Peripheral blood film — 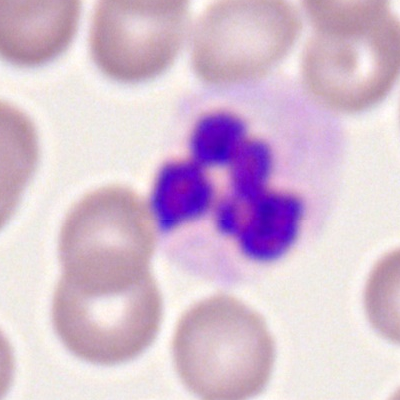
The classification is polymorphonuclear neutrophil.